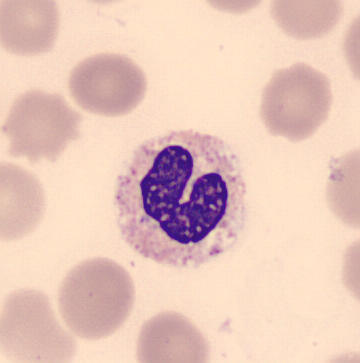
Morphology — band-form neutrophil.

Image: Peripheral blood smear.